Bone marrow smear — 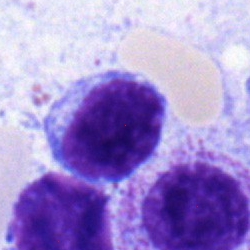

Morphology consistent with a lymphocyte.